Bone marrow aspirate smear:
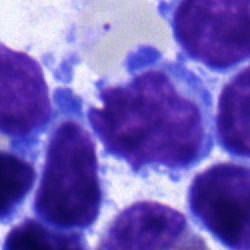
Specimen: bone marrow aspirate smear.
Cell: lymphocyte.
Lineage: lymphoid.